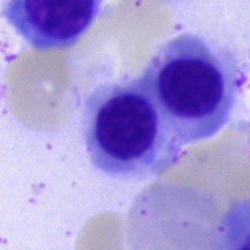 Morphological class: erythroblast.